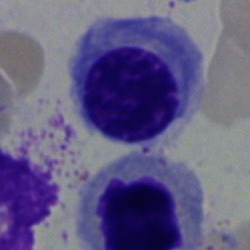

Q: Which cell type is shown here?
A: It is a nucleated red cell.